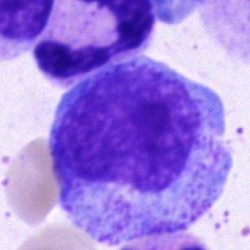
Cell: progranulocyte.